Bone marrow smear
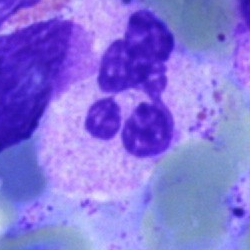 A neutrophil (segmented).